250×250 px. Bone marrow smear.
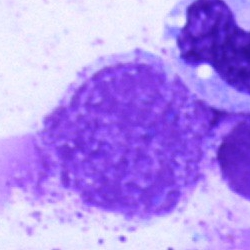 Cell: artefact.